Bone marrow aspirate smear. 250 by 250 pixels. Brightfield, 40× oil-immersion objective:
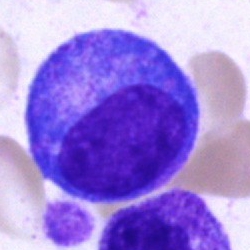Classification: promyelocyte.